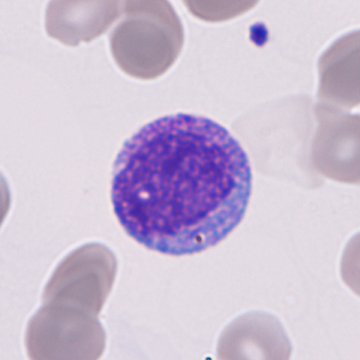 From a peripheral blood smear: a granulocyte precursor.